Bone marrow smear.
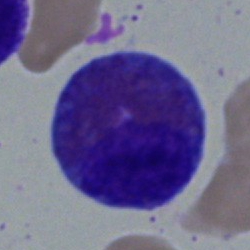
Showing an eosinophil.